40× oil immersion; May-Grünwald-Giemsa stain; bone marrow smear — 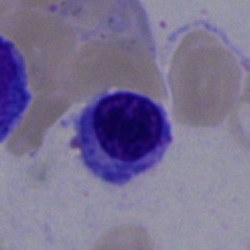 {"cell_type": "nucleated red cell", "lineage": "erythroid"}